Bone marrow aspirate smear; 250×250; May-Grünwald-Giemsa stain.
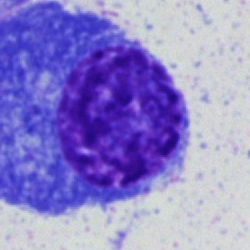 Cell: plasma cell.